Bone marrow aspirate smear.
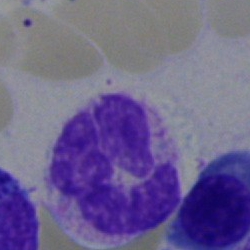 Specimen: bone marrow aspirate smear.
Classification: neutrophil (segmented).